Bone marrow aspirate smear.
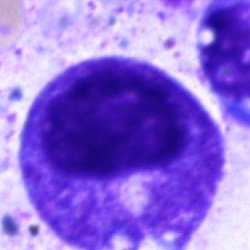
Q: Identify the cell.
A: Promyelocyte.